Bone marrow aspirate smear
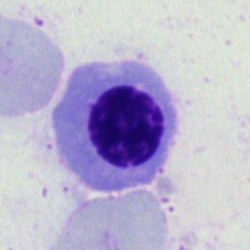

Cell type — nucleated red cell.